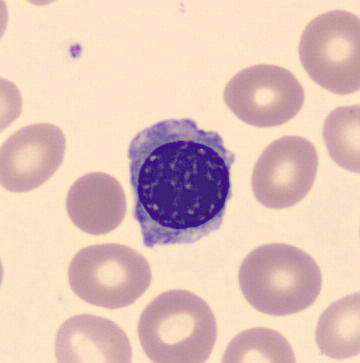 A nucleated red blood cell.